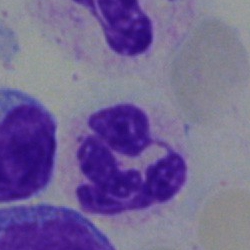 {"cell_type": "polymorphonuclear neutrophil"}